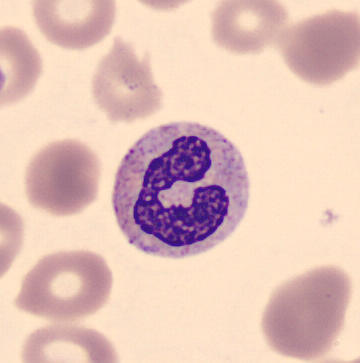Specimen: peripheral blood smear.
Cell: band-form neutrophil.
May Grünwald-Giemsa stain.